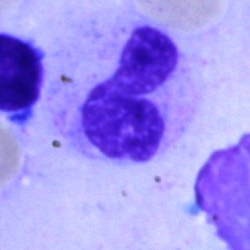Bone marrow aspirate smear, cell at the center — neutrophil (segmented).